Bone marrow smear.
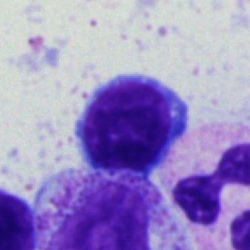 Cell = lymphocyte.